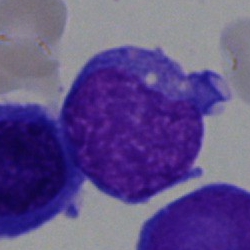

Q: Identify the cell.
A: This is a blast.